Bone marrow aspirate smear
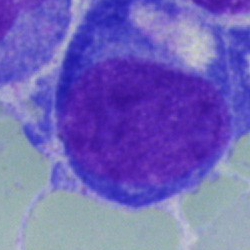The cell shown is a pronormoblast.